Romanowsky stain; peripheral blood film: 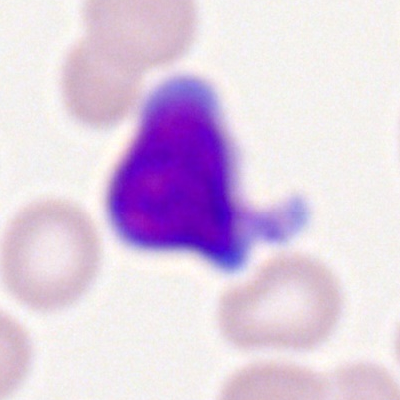
Typical lymphocyte.